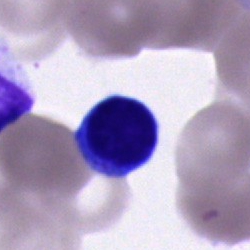Morphology consistent with a lymphocyte.